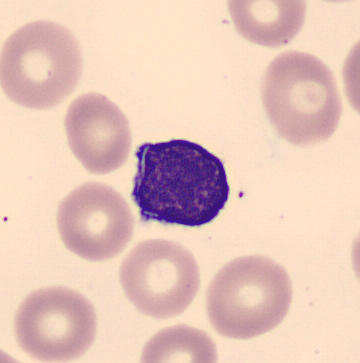

The cell type is lymphocyte.
Preparation: Peripheral blood film. Single-cell crop. May Grünwald-Giemsa stain.